Bone marrow smear.
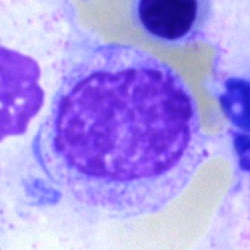Impression — myelocyte.